Bone marrow aspirate smear — 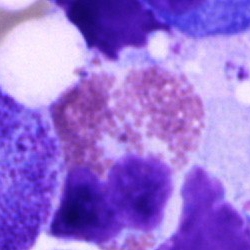
Q: What type of cell is this?
A: This is an eosinophilic granulocyte.